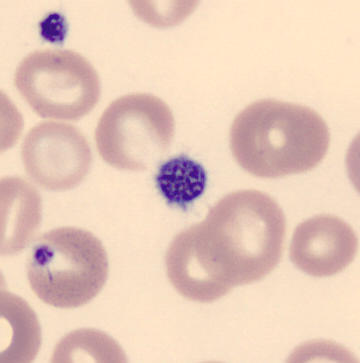CellaVision DM96. Peripheral blood film. Platelet.